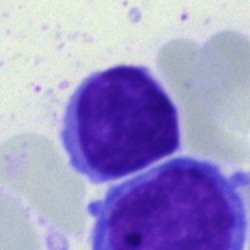

The cell type is lymphocyte.